40× objective, oil immersion. Bone marrow aspirate smear.
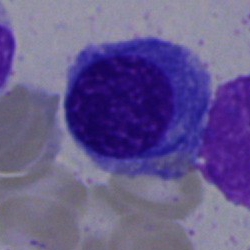 Specimen: bone marrow smear.
Cell type: nucleated red cell.
Lineage: erythroid.